Bone marrow aspirate smear.
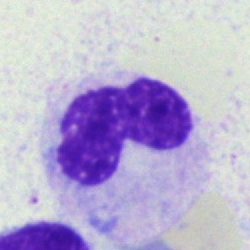 The cell is neutrophil (band).